Bone marrow smear:
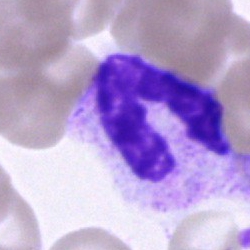

Cell — band-form neutrophil.